40× objective, oil immersion; bone marrow aspirate smear
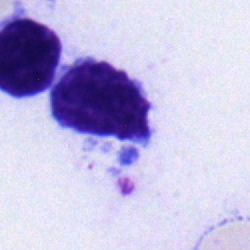

Morphology → lymphocyte.